Bone marrow smear; image size 250×250 — 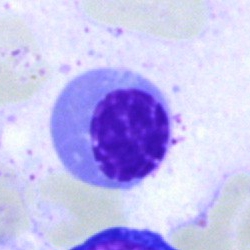 Q: What is shown here?
A: This is a nucleated red blood cell.